May-Grünwald-Giemsa stain. Bone marrow aspirate smear: 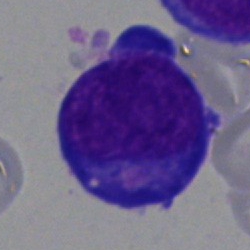

This is an erythroblast.